Bone marrow smear — 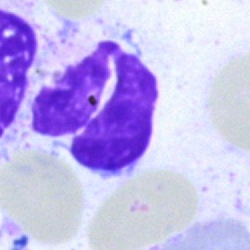Q: What is shown here?
A: It is an artefact.